Romanowsky-type stain. Peripheral blood smear.
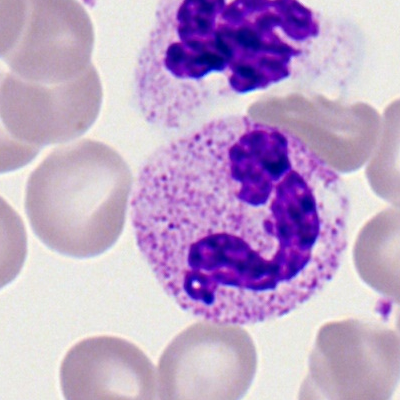Q: Which cell type is shown here?
A: Neutrophil (segmented).